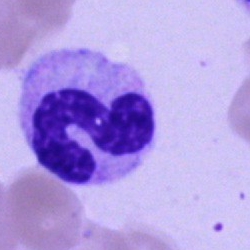 Cell: neutrophil (segmented).